Bone marrow smear. Cropped around one cell — 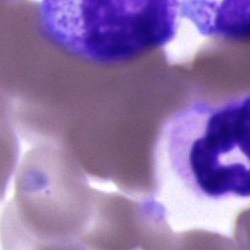
Q: Identify the cell.
A: It is an unidentifiable cell.